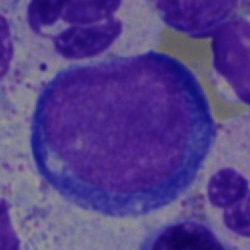 Classification: proerythroblast.